Bone marrow aspirate smear:
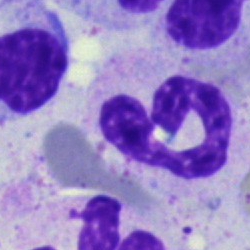

Cell at the center identified as a segmented neutrophil.